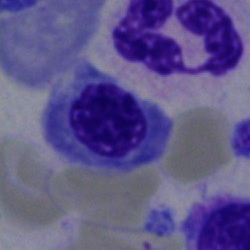

The morphological class is nucleated red cell.